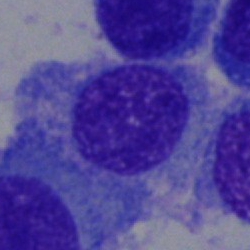

Specimen: bone marrow aspirate smear.
Cell: plasma cell.
Lineage: lymphoid.